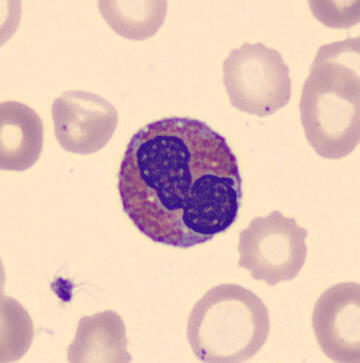An eosinophil on a peripheral blood smear.